Bone marrow aspirate smear
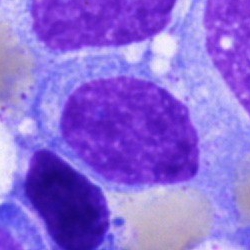 Q: What is the morphological classification of this cell?
A: A blast.